Bone marrow aspirate smear · 250 by 250 pixels: 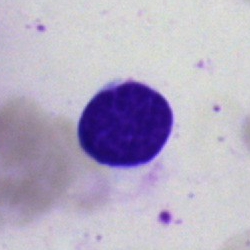
Specimen: bone marrow aspirate smear.
Classification: lymphocyte.